Bone marrow smear — 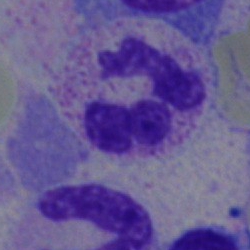Cell at the center identified as a segmented neutrophil.